Bone marrow aspirate smear
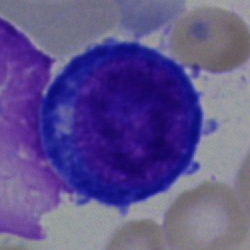

The classification is proerythroblast.